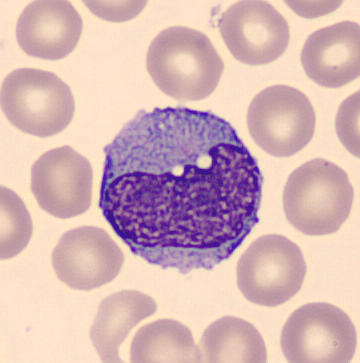
Cell at the center identified as a monocyte.
Acquisition: Peripheral blood smear · CellaVision DM96 digital cell image.